Bone marrow smear · brightfield microscopy, 40× oil immersion · MGG-stained — 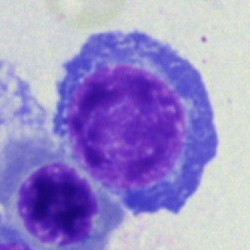
Cell type: normoblast.